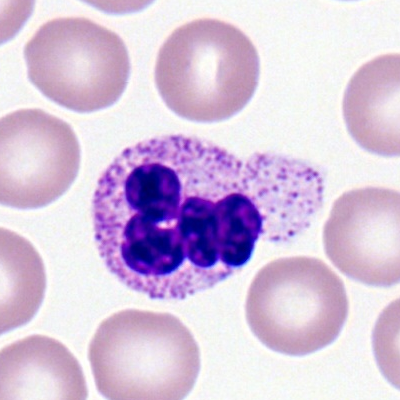
Specimen: peripheral blood smear.
Cell type: polymorphonuclear neutrophil.